Peripheral blood smear. 100× objective, oil immersion
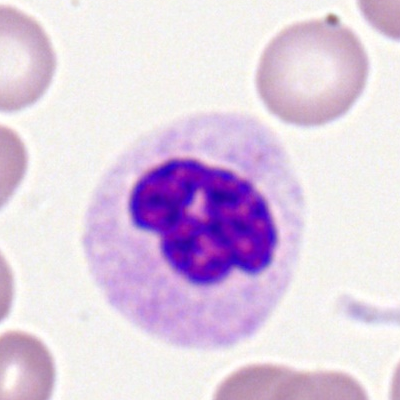 Morphological class = neutrophil (segmented).